Bone marrow smear; 250×250 px — 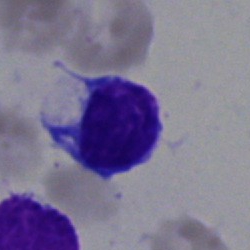 Q: Which cell type is shown here?
A: This is a lymphocyte.